Bone marrow smear
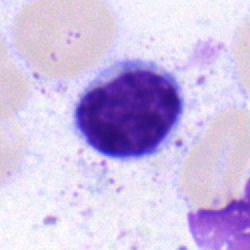This is a lymphocyte.